Bone marrow smear: 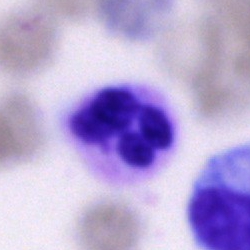

Polymorphonuclear neutrophil.